May-Grünwald-Giemsa stain; single-cell crop; bone marrow aspirate smear
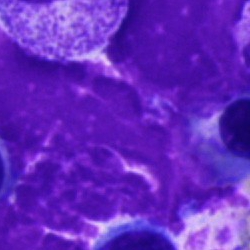 The cell shown is an artefact.